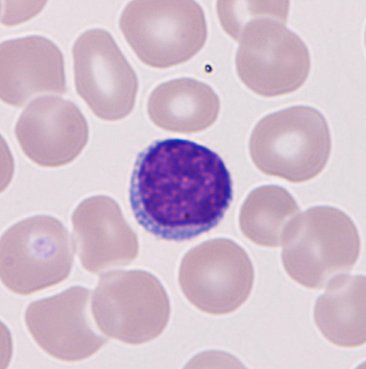 Morphology consistent with a lymphocyte. Image: Peripheral blood film. Cell of interest centered in the field.